Bone marrow aspirate smear:
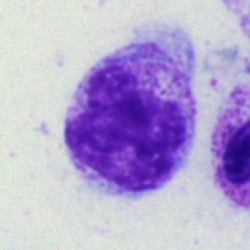
Classification — myelocyte.